Bone marrow smear; brightfield, 40× oil-immersion objective; cell of interest centered in the field:
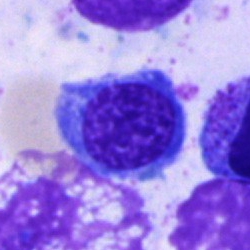

Cell type = erythroblast.